Field centered on one cell; bone marrow aspirate smear:
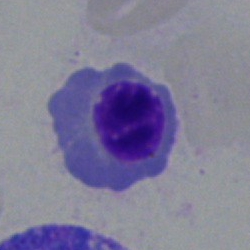 Cell = nucleated red cell.